Pappenheim-stained · bone marrow aspirate smear — 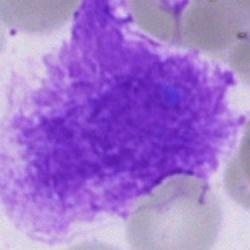
Classification = artifact.